Bone marrow smear · cell of interest centered in the field.
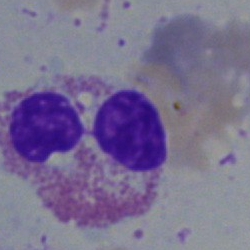Impression — eosinophilic granulocyte.